Bone marrow smear. Cell of interest centered in the field. May-Grünwald-Giemsa stain.
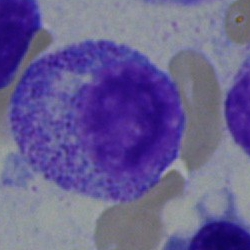
Q: Identify the cell.
A: It is a myelocyte.